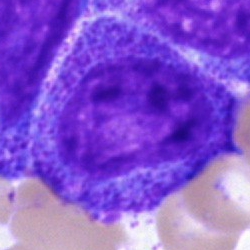
This is a promyelocyte.